Peripheral blood smear; 100× objective, oil immersion; 400 by 400 pixels: 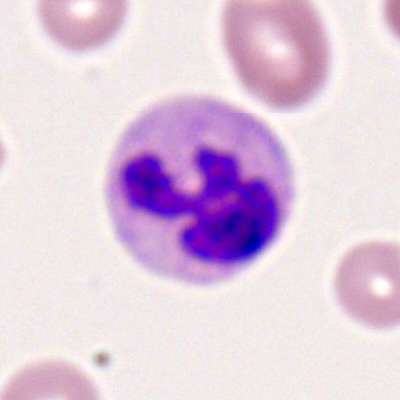

Specimen: peripheral blood film.
Morphological class: neutrophil (segmented).
Lineage: myeloid.